Brightfield microscopy, 40× oil immersion · bone marrow aspirate smear · May-Grünwald-Giemsa/Pappenheim stain
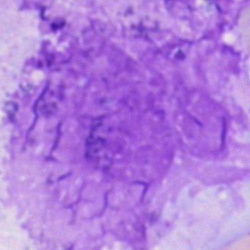
Morphological class: artifact.